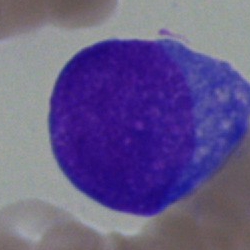
Showing a blast.